Romanowsky-stained · peripheral blood film: 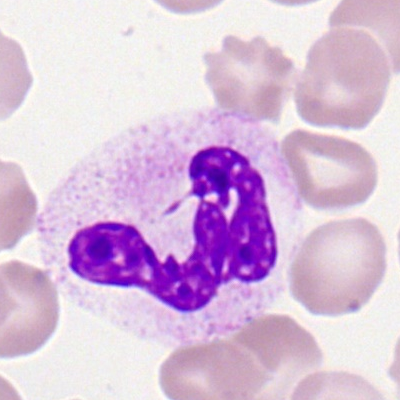Classification = neutrophil (segmented).